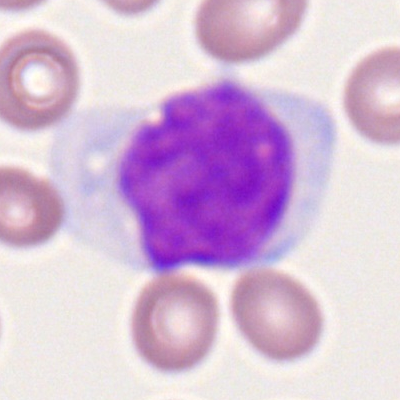

Q: What is the morphological classification of this cell?
A: Monocyte.